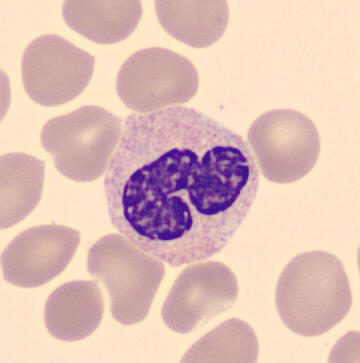
Cell — neutrophil (band).
Image: Automated cell imaging (CellaVision DM96) · peripheral blood film.